250 by 250 pixels · bone marrow aspirate smear · MGG-stained.
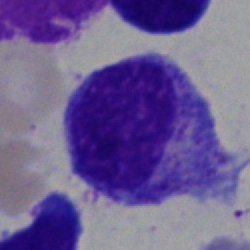
Showing a myelocyte.